Bone marrow smear.
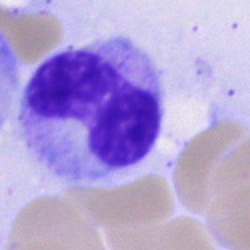
Specimen: bone marrow smear.
Morphological class: band-form neutrophil.
Lineage: myeloid.